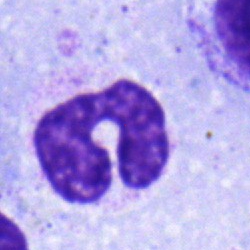
The cell type is band-form neutrophil.